Bone marrow smear: 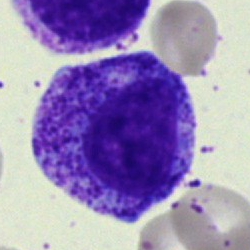 The cell shown is a promyelocyte.